Bone marrow aspirate smear; 250×250 px.
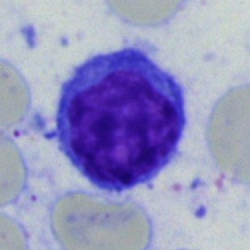

Q: What type of cell is this?
A: Lymphocyte.